Bone marrow smear
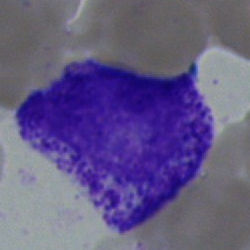 Specimen: bone marrow smear.
Cell: myelocyte.
Lineage: myeloid.